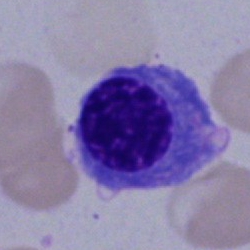This is a nucleated red blood cell.